Bone marrow smear:
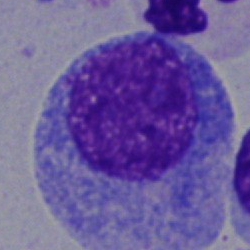A progranulocyte.